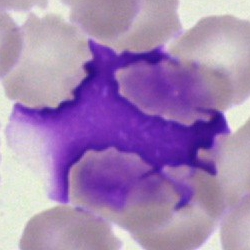
Q: What is shown here?
A: It is an artefact.